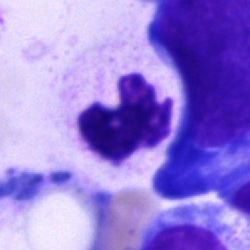 This is a polymorphonuclear neutrophil.